Bone marrow smear: 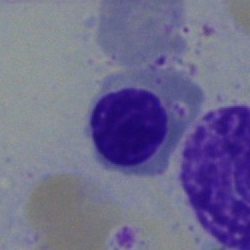

{"cell_type": "erythroblast", "lineage": "erythroid"}